Brightfield microscopy, 40× oil immersion · 250×250 · bone marrow aspirate smear.
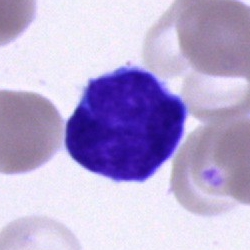

Q: Identify the cell.
A: This is a lymphocyte.